Brightfield, 40× oil-immersion objective; bone marrow smear: 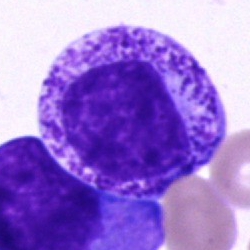
Cell type — progranulocyte.